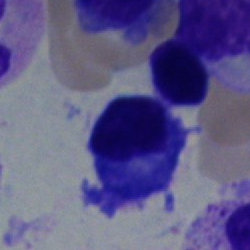

A plasmacyte.